Bone marrow smear: 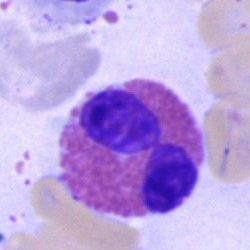Impression → eosinophilic granulocyte.